Romanowsky stain · peripheral blood smear — 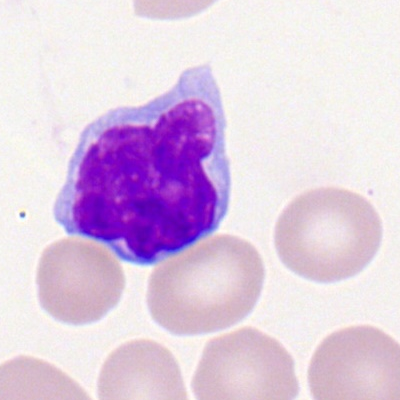 The cell shown is a typical lymphocyte.